Bone marrow aspirate smear.
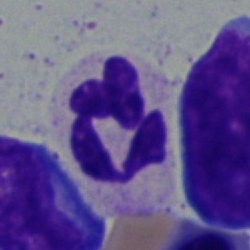 Specimen: bone marrow smear.
Morphological class: segmented neutrophil.